Bone marrow aspirate smear; cropped around one cell.
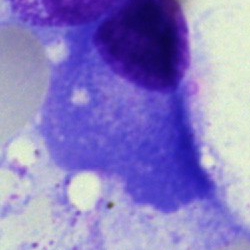
This is a plasma cell.